May-Grünwald-Giemsa/Pappenheim stain; bone marrow smear
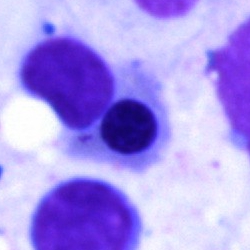 Specimen: bone marrow smear.
Cell: erythroblast.
Lineage: erythroid.